Image size 250×250. Bone marrow aspirate smear:
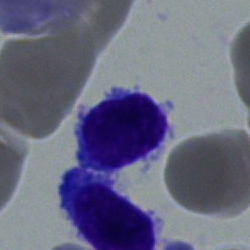
The cell is lymphocyte.